Image size 250×250 · bone marrow smear — 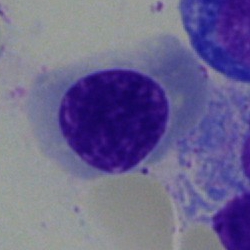
Cell type: nucleated red blood cell.